Pappenheim-stained · bone marrow aspirate smear — 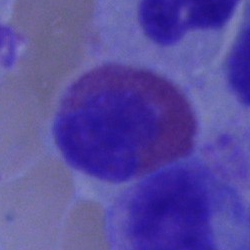
Specimen: bone marrow aspirate smear.
Cell type: eosinophilic granulocyte.